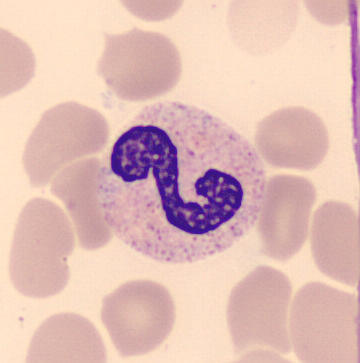
Image: Image size 360×363; cell of interest centered in the field; peripheral blood film. Cell type — segmented neutrophil.